Bone marrow aspirate smear
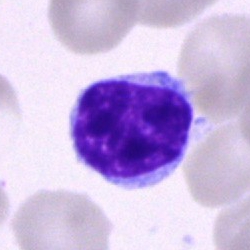 Morphology — lymphocyte.